Bone marrow aspirate smear; cropped around one cell: 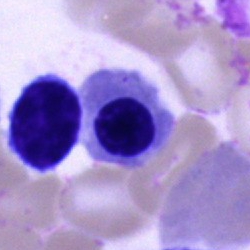Classification: erythroblast.